Bone marrow aspirate smear: 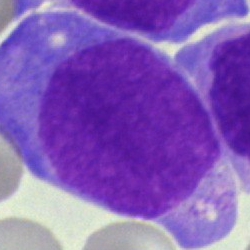

Q: Which cell type is shown here?
A: Blast cell.